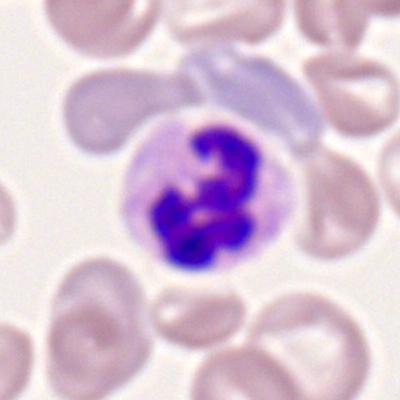Q: What type of cell is this?
A: Segmented neutrophil.